Bone marrow smear; 40× oil immersion; image size 250×250:
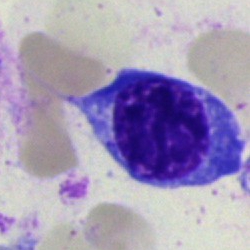 The cell type is nucleated red blood cell.